Bone marrow aspirate smear:
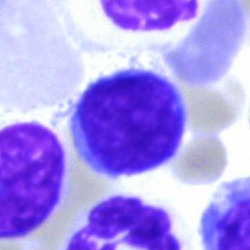Q: What is shown here?
A: A lymphocyte.